Bone marrow aspirate smear. MGG-stained. Cell of interest centered in the field.
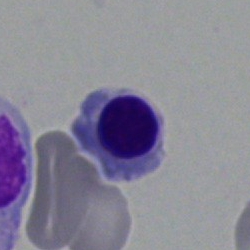
Morphology → normoblast.